Peripheral blood smear.
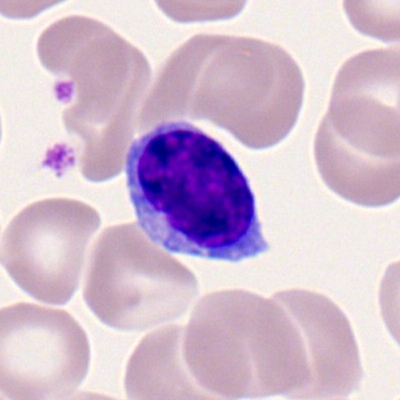

Q: What is the morphological classification of this cell?
A: Typical lymphocyte.